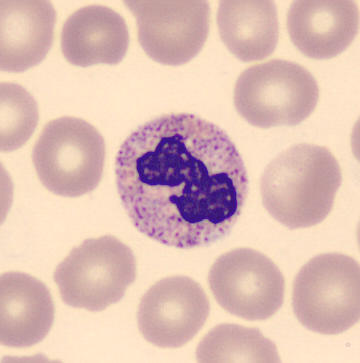 Classification — neutrophil (segmented).